Bone marrow aspirate smear:
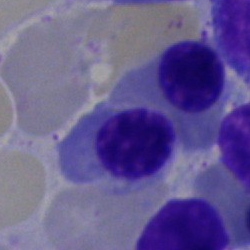 Cell — erythroblast.